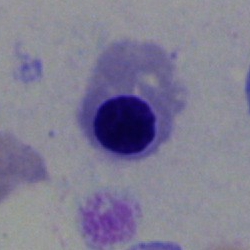 Specimen: bone marrow aspirate smear.
Cell: nucleated red cell.